Peripheral blood film:
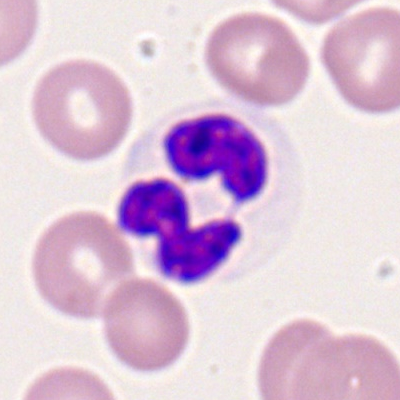 Morphological class: polymorphonuclear neutrophil.